Bone marrow smear: 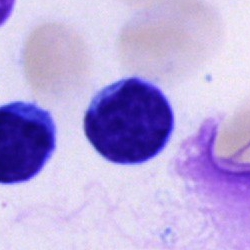 The cell shown is a lymphocyte.